Bone marrow smear: 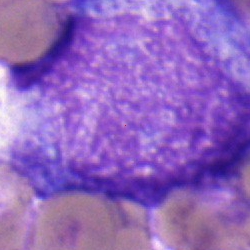

The morphological class is progranulocyte.